Bone marrow aspirate smear · brightfield, 40× oil-immersion objective — 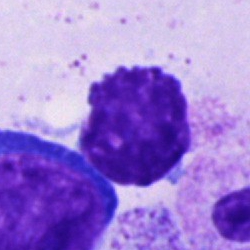

Q: What is shown here?
A: It is an artefact.